Peripheral blood film. M8 digital microscope (Precipoint), 100× oil immersion. Romanowsky-stained — 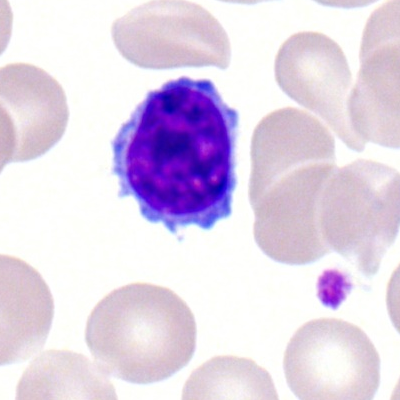

Morphology consistent with a typical lymphocyte.